Bone marrow smear.
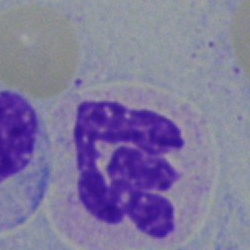
Specimen: bone marrow smear.
Morphological class: neutrophil (segmented).